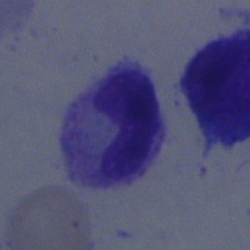

Cell at the center identified as a polymorphonuclear neutrophil.